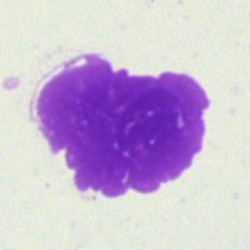

Specimen: bone marrow smear.
Morphological class: artefact.